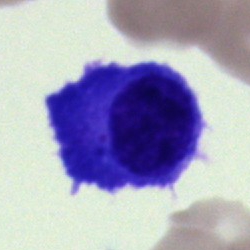Bone marrow aspirate smear, cell at the center — plasmacyte.